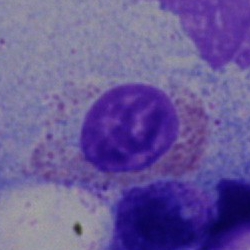Q: What is shown here?
A: Eosinophil.